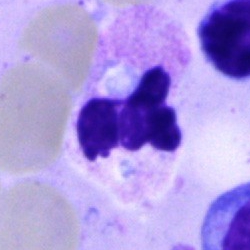
The cell shown is a neutrophil (segmented).